Bone marrow aspirate smear
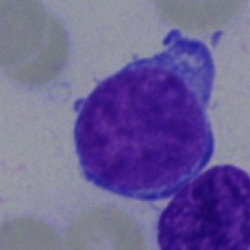Q: Identify the cell.
A: A blast.